Bone marrow aspirate smear: 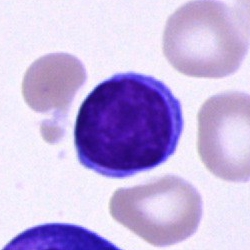

Q: What is the morphological classification of this cell?
A: It is a lymphocyte.